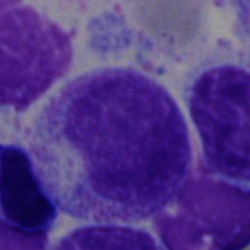Cell = myelocyte.